Pappenheim-stained. Bone marrow aspirate smear — 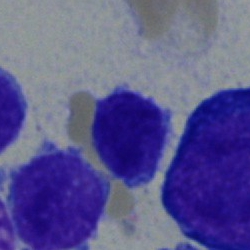Showing a lymphocyte.